Bone marrow aspirate smear:
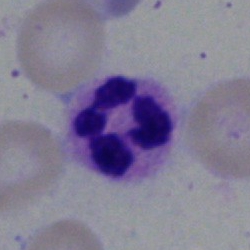
The classification is segmented neutrophil.